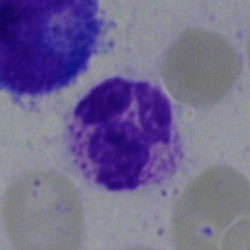 Bone marrow aspirate smear, cell at the center — neutrophil (segmented).